Bone marrow smear · May-Grünwald-Giemsa/Pappenheim stain · 250×250 px:
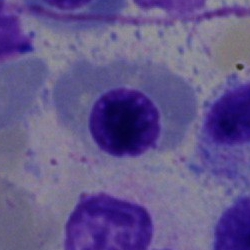Specimen: bone marrow aspirate smear.
Morphological class: nucleated red blood cell.
Lineage: erythroid.